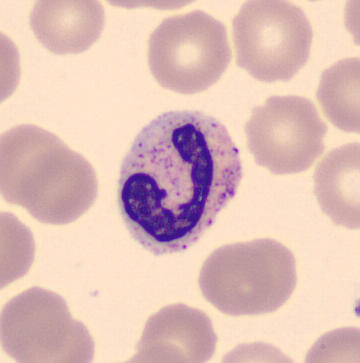
Cell type — neutrophil (band).